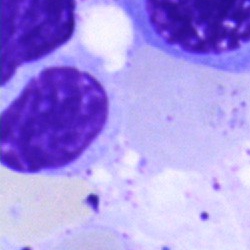

Specimen: bone marrow aspirate smear.
Classification: artefact.